Bone marrow smear: 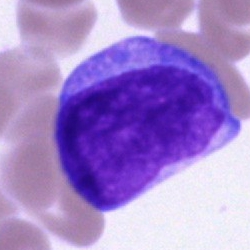 Morphology — blast.